MGG-stained. Bone marrow aspirate smear:
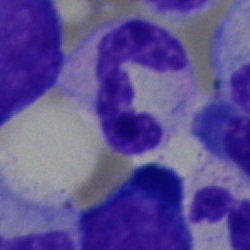Cell type — polymorphonuclear neutrophil.